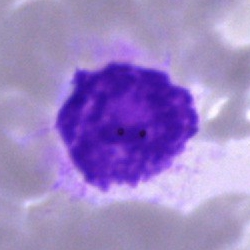
Morphology → artifact.